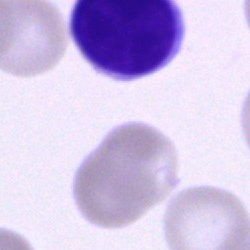 Single-cell crop from a bone marrow smear: lymphocyte.